Bone marrow aspirate smear.
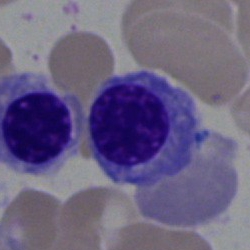Q: What is the morphological classification of this cell?
A: This is a normoblast.